Peripheral blood film.
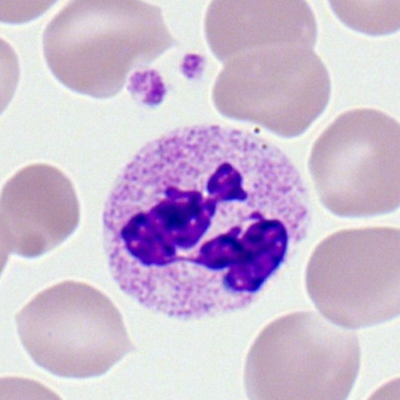

Classification: segmented neutrophil.